Bone marrow aspirate smear: 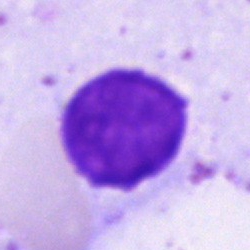 Q: What is shown here?
A: It is an artefact.